Bone marrow aspirate smear
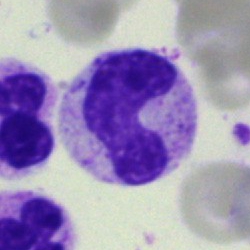

Cell at the center identified as a neutrophil (band).